Bone marrow smear; image size 250×250 — 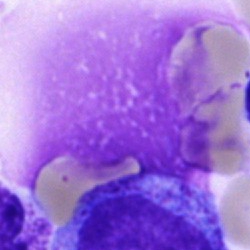

Morphology → artefact.